Cell of interest centered in the field; bone marrow aspirate smear:
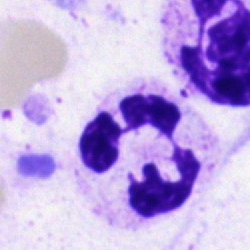

Specimen: bone marrow aspirate smear.
Cell type: neutrophil (segmented).
Lineage: myeloid.